Field centered on one cell. Brightfield microscopy, 40× oil immersion. Bone marrow aspirate smear
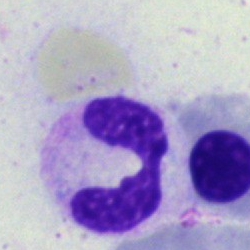
Q: What is shown here?
A: It is a neutrophil (segmented).